100× oil immersion, 14.14 px/µm. Romanowsky-type stain. Peripheral blood film — 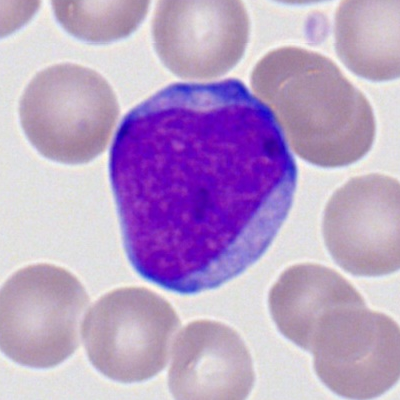 Cell = myeloid blast.